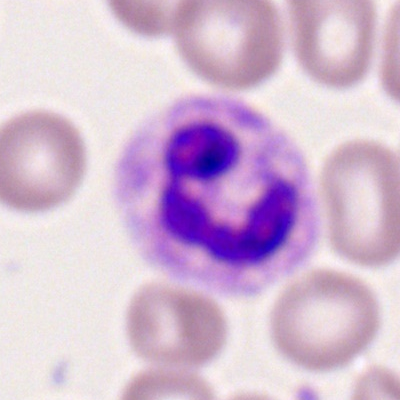 The cell shown is a polymorphonuclear neutrophil.